Bone marrow aspirate smear. 40× objective, oil immersion. Image size 250×250.
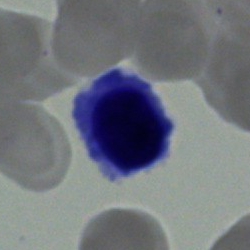The cell type is normoblast.